Single-cell crop; 400×400 px; peripheral blood smear
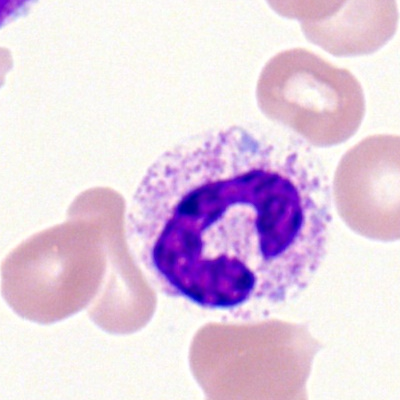

Morphological class = neutrophil (segmented).